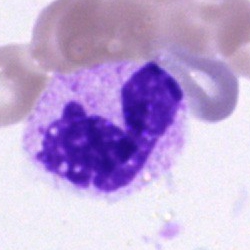Morphological class: neutrophil (segmented).